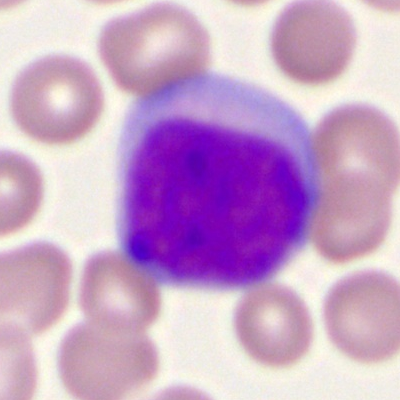Specimen: peripheral blood smear.
Cell: myeloid blast.
Lineage: myeloid.